Bone marrow smear — 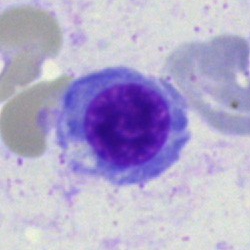 Morphology → nucleated red cell.